Peripheral blood film; Romanowsky-stained; 400×400 — 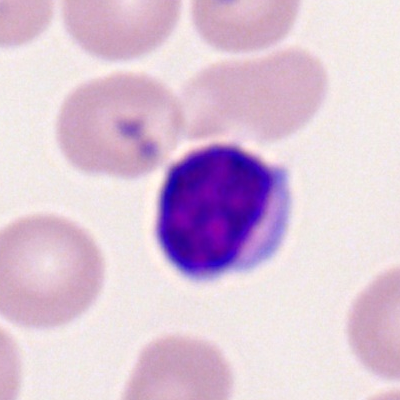Q: What cell is this?
A: This is a lymphocyte.